Bone marrow smear:
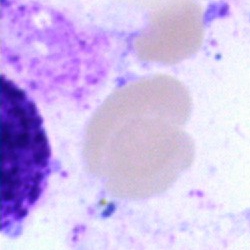 Specimen: bone marrow smear.
Morphological class: artefact.